Bone marrow smear — 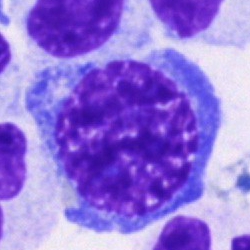Classification: nucleated red blood cell.